Bone marrow smear
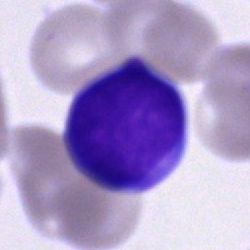{"cell_type": "artifact"}